Image size 250×250; bone marrow smear:
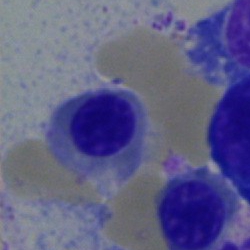 Q: What is shown here?
A: This is an erythroblast.